Bone marrow smear
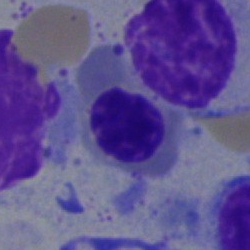 Q: What type of cell is this?
A: A nucleated red cell.